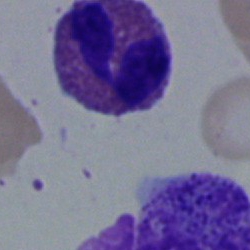Showing an eosinophilic granulocyte.